40× objective, oil immersion. Bone marrow aspirate smear. Image size 250×250:
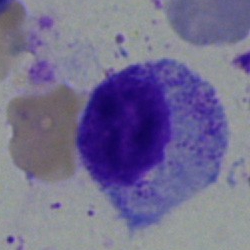A myelocyte.